Bone marrow smear: 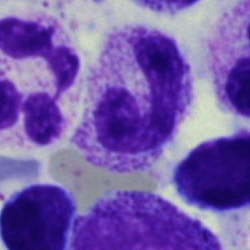

Cell at the center identified as a band-form neutrophil.